Bone marrow aspirate smear. Image size 250×250. Cell of interest centered in the field.
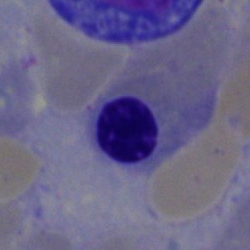Q: What is shown here?
A: A nucleated red cell.